250×250 · bone marrow aspirate smear.
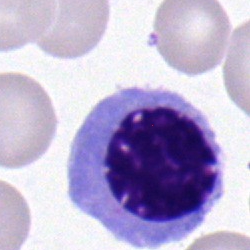 Q: What type of cell is this?
A: It is a nucleated red cell.